Image size 400×400 · peripheral blood film — 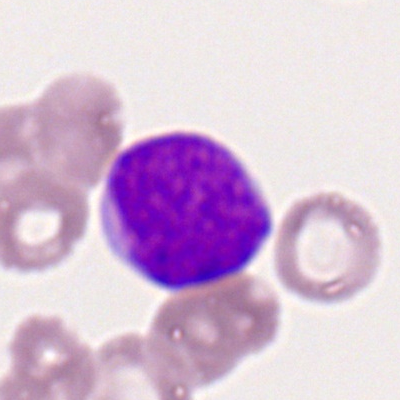Impression → myeloid blast.